Brightfield, 40× oil-immersion objective; 250 by 250 pixels; bone marrow aspirate smear
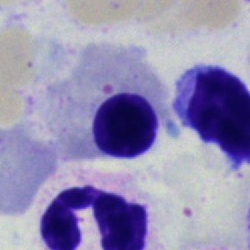Q: Which cell type is shown here?
A: A normoblast.